Bone marrow smear — 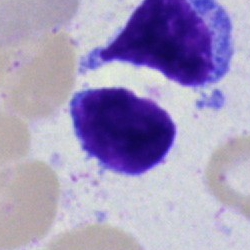

Q: Identify the cell.
A: It is a lymphocyte.